Bone marrow aspirate smear — 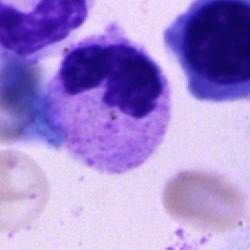Q: What type of cell is this?
A: This is a segmented neutrophil.